Bone marrow aspirate smear; May-Grünwald-Giemsa/Pappenheim stain — 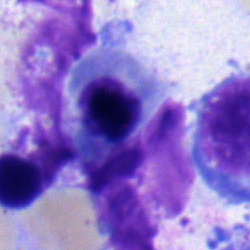
Specimen: bone marrow smear.
Classification: nucleated red blood cell.